Bone marrow aspirate smear
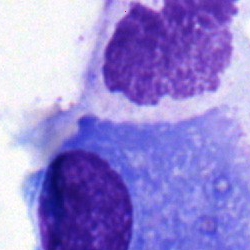Specimen: bone marrow smear.
Cell: neutrophil (segmented).
Lineage: myeloid.